Bone marrow aspirate smear · single-cell crop — 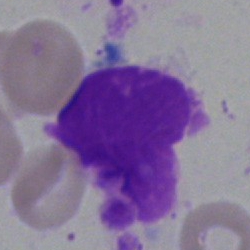 Specimen: bone marrow aspirate smear.
Cell: artefact.